360×363 px · peripheral blood film
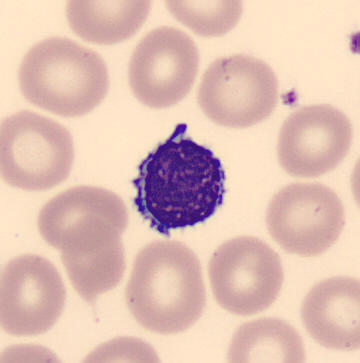

Morphological class = lymphocyte.